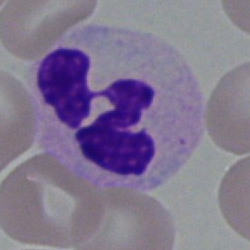 Q: What is shown here?
A: It is a segmented neutrophil.